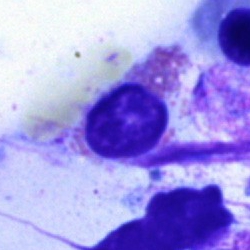This is an artefact.